Bone marrow smear.
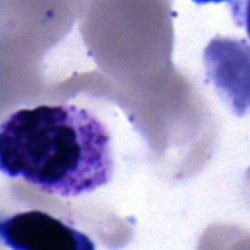
Specimen: bone marrow smear.
Cell: neutrophil (segmented).
Lineage: myeloid.